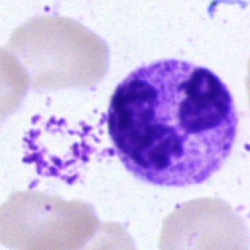
Impression — segmented neutrophil.